40× objective, oil immersion · bone marrow smear
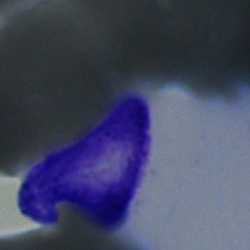 Morphological class = unidentifiable cell.